Bone marrow aspirate smear
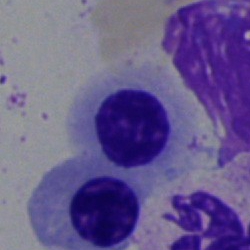 Specimen: bone marrow smear.
Classification: nucleated red blood cell.
Lineage: erythroid.